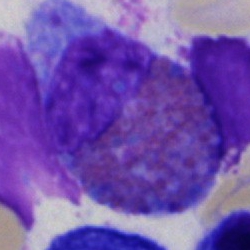
Morphology — eosinophil.